Image size 250×250; MGG-stained; bone marrow aspirate smear
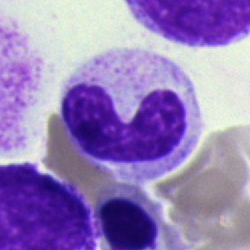

The cell shown is a neutrophil (band).